Bone marrow smear; brightfield, 40× oil-immersion objective — 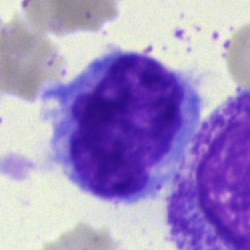
{"cell_type": "monocyte"}